Bone marrow aspirate smear · cropped around one cell
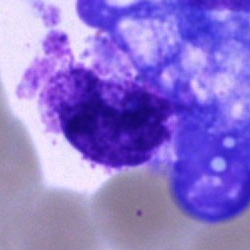
The cell type is artifact.